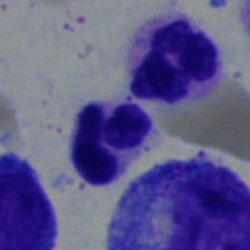 Morphological class = polymorphonuclear neutrophil.